Bone marrow smear; Pappenheim-stained
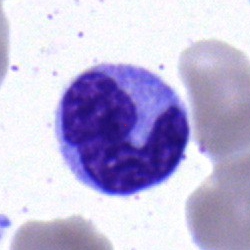Specimen: bone marrow smear.
Morphological class: monocyte.
Lineage: myeloid.